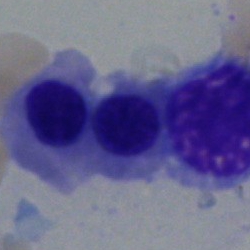
Impression → erythroblast.